Bone marrow aspirate smear · 40× objective, oil immersion
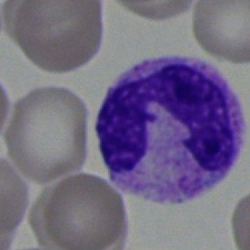
Q: What type of cell is this?
A: Neutrophil (band).